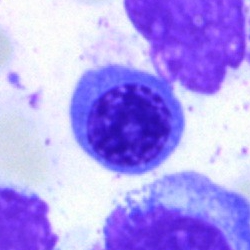 Classification = nucleated red blood cell.